Cropped around one cell · bone marrow smear.
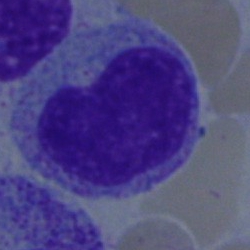 Q: What is the morphological classification of this cell?
A: It is a metamyelocyte.